Bone marrow smear
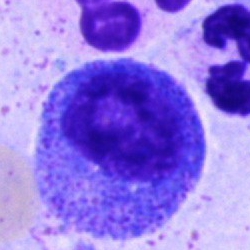 Progranulocyte.